Bone marrow smear. Pappenheim-stained. Image size 250×250: 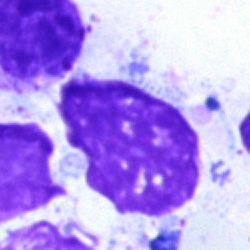Cell — artefact.